Bone marrow aspirate smear
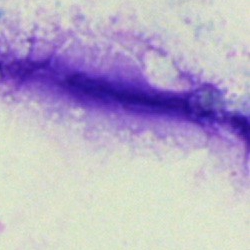 Q: What is shown here?
A: This is an artefact.